Bone marrow smear · field centered on one cell
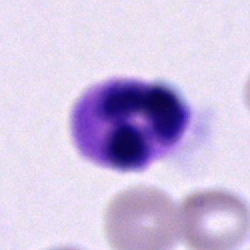

Q: What type of cell is this?
A: A polymorphonuclear neutrophil.